Bone marrow smear. 40× oil immersion
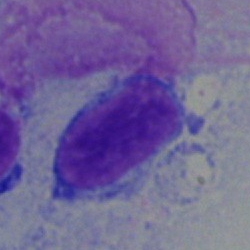Impression → lymphocyte.